Bone marrow smear · Pappenheim-stained:
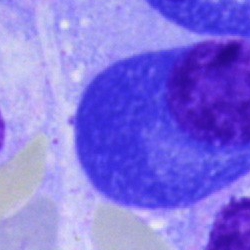Morphology consistent with a plasma cell.